Bone marrow aspirate smear; 250×250 px: 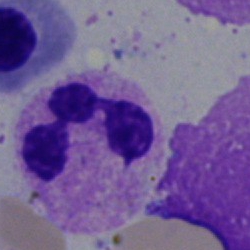 Specimen: bone marrow smear.
Classification: neutrophil (segmented).
Lineage: myeloid.